Image size 250×250 · bone marrow aspirate smear · May-Grünwald-Giemsa stain.
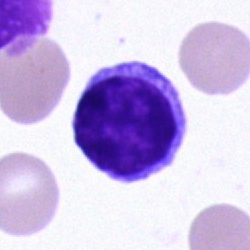
Classification — lymphocyte.